Field centered on one cell; bone marrow smear
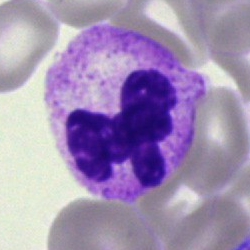Cell type = polymorphonuclear neutrophil.